400×400; peripheral blood smear: 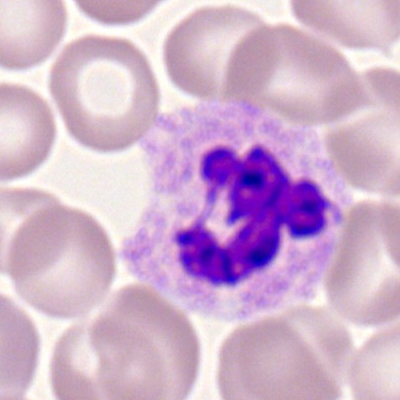

Morphology — polymorphonuclear neutrophil.